Bone marrow smear
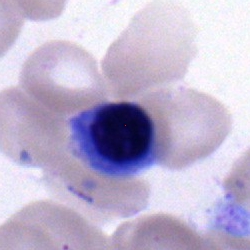Morphology consistent with a nucleated red blood cell.